Field centered on one cell; bone marrow aspirate smear
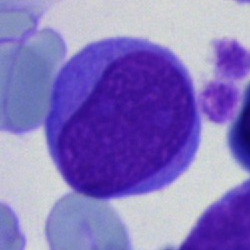 Morphology — blast.